Cropped around one cell · bone marrow aspirate smear.
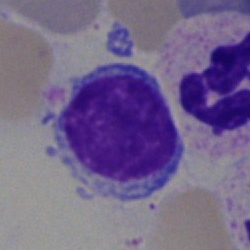 The cell shown is a lymphocyte.